Bone marrow aspirate smear; image size 250×250.
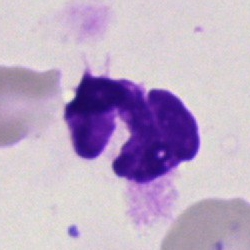

An artifact.